Pappenheim-stained · bone marrow smear
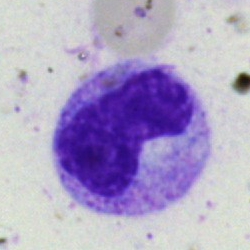

This is a metamyelocyte.